Bone marrow smear:
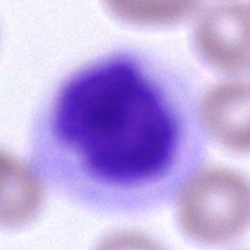 Morphology consistent with an unidentifiable cell.